Pappenheim-stained; bone marrow aspirate smear.
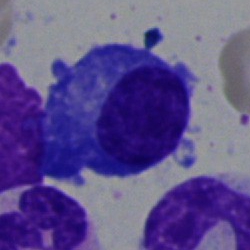 Morphological class: plasma cell.